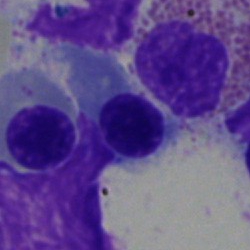Q: What type of cell is this?
A: This is a nucleated red cell.